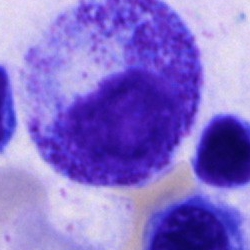

{"cell_type": "progranulocyte"}